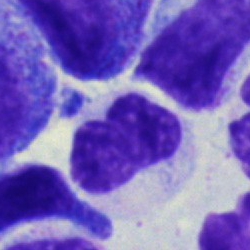Specimen: bone marrow smear.
Classification: metamyelocyte.